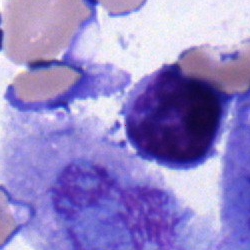 Impression — lymphocyte.